Bone marrow aspirate smear.
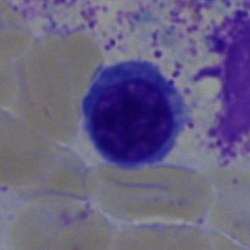 The classification is nucleated red cell.